Bone marrow aspirate smear. Brightfield, 40× oil-immersion objective. Field centered on one cell:
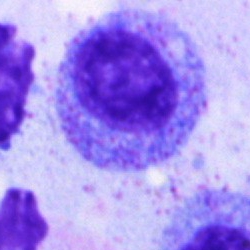

The cell shown is a myelocyte.